Bone marrow aspirate smear:
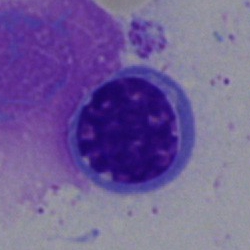The cell shown is an erythroblast.